Bone marrow smear
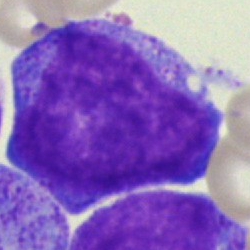 The morphological class is progranulocyte.